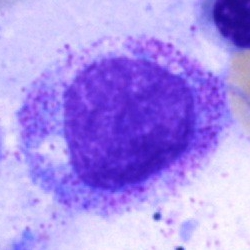

Classification — promyelocyte.